Bone marrow smear; MGG-stained.
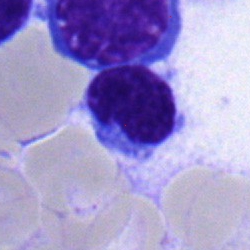
Cell at the center identified as a lymphocyte.